Bone marrow smear:
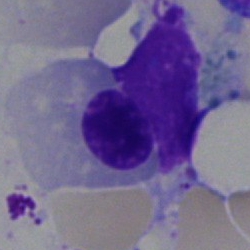

Normoblast.